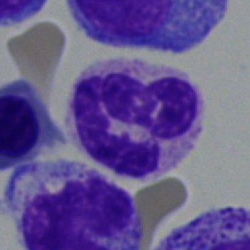 The classification is segmented neutrophil.